Bone marrow aspirate smear. MGG-stained: 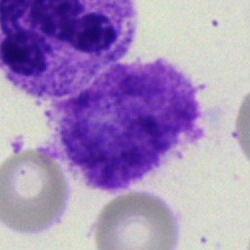
Specimen: bone marrow smear.
Classification: artefact.